250 by 250 pixels · May-Grünwald-Giemsa/Pappenheim stain · bone marrow smear.
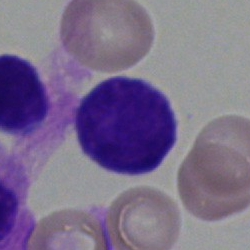 {"cell_type": "lymphocyte"}